May-Grünwald-Giemsa/Pappenheim stain · cropped around one cell · bone marrow aspirate smear
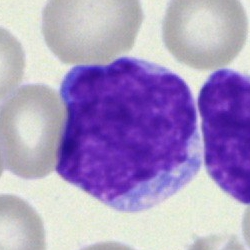Impression → blast.